Brightfield microscopy, 40× oil immersion; bone marrow aspirate smear.
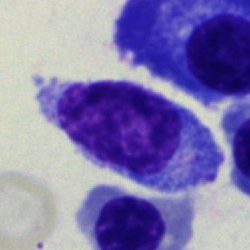Showing a lymphocyte.